Peripheral blood film · imaged on a CellaVision DM96 analyser · May-Grünwald-Giemsa-stained:
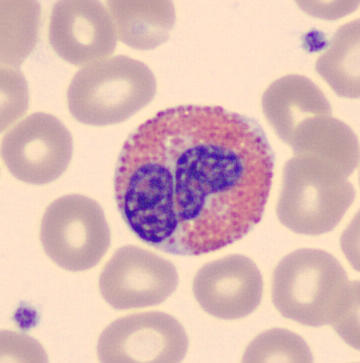

Q: What is the morphological classification of this cell?
A: This is an eosinophil.